Bone marrow smear
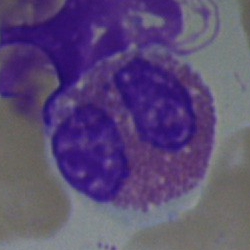

The cell type is eosinophilic granulocyte.